Bone marrow smear; 250×250 px: 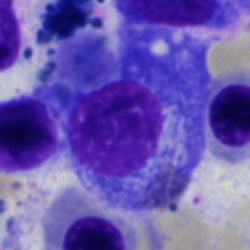

A plasmacyte.